Field centered on one cell. Peripheral blood smear:
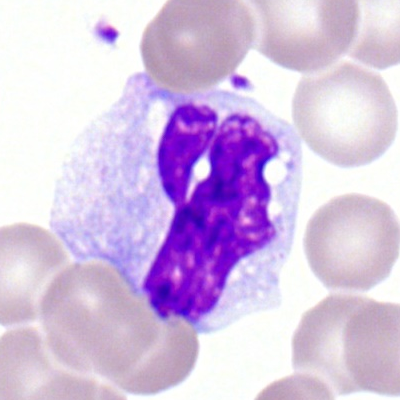 Classification: monocyte.